Bone marrow aspirate smear:
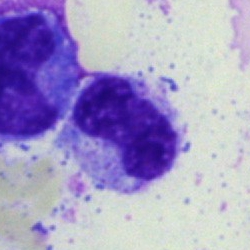
Q: What is shown here?
A: This is a band neutrophil.